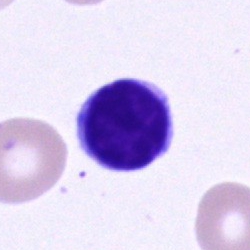 The classification is lymphocyte.